Bone marrow smear.
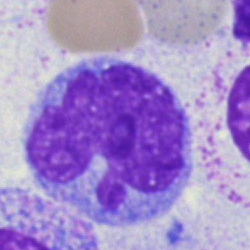

Q: What type of cell is this?
A: Monocyte.